Bone marrow smear. May-Grünwald-Giemsa/Pappenheim stain — 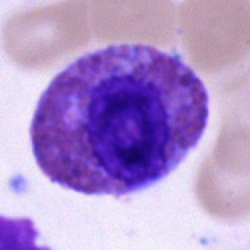 Eosinophilic granulocyte.